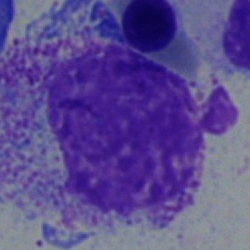

Morphology — myelocyte.